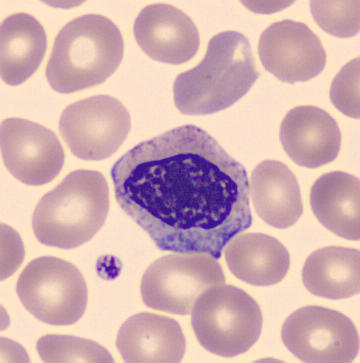

Specimen: peripheral blood film.
Classification: metamyelocyte.
Preparation: Image size 360×363. MGG stain.